250 by 250 pixels. Bone marrow aspirate smear:
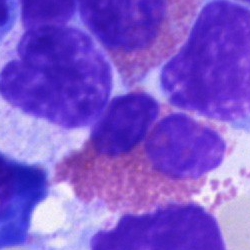

The cell type is eosinophilic granulocyte.